Bone marrow smear: 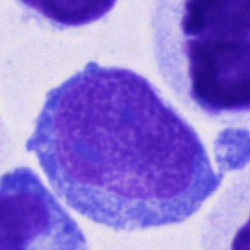Impression → blast cell.